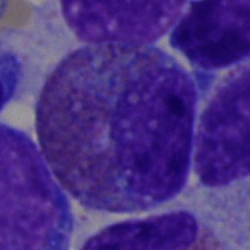

Specimen: bone marrow aspirate smear.
Morphological class: eosinophilic granulocyte.
Lineage: myeloid.